Bone marrow aspirate smear.
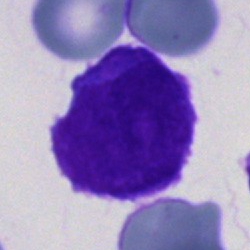 Showing a blast cell.